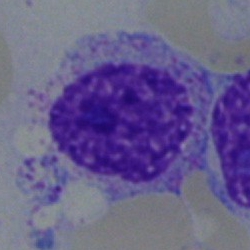

Bone marrow aspirate smear, cell at the center — myelocyte.